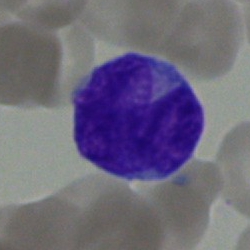

A blast cell.